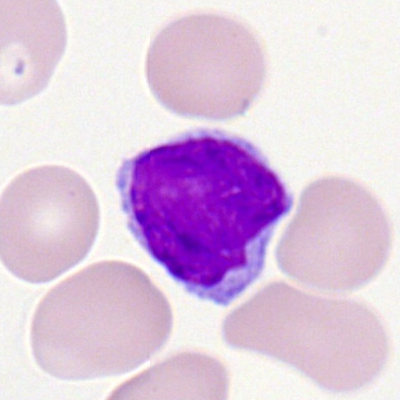 Q: What type of cell is this?
A: This is a lymphocyte.